Bone marrow smear
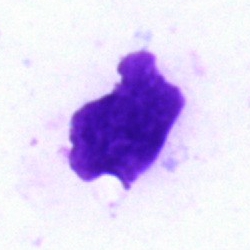Morphology consistent with an artifact.